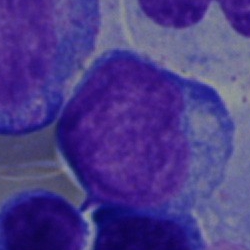 {"cell_type": "blast"}